Brightfield microscopy, 40× oil immersion · bone marrow aspirate smear: 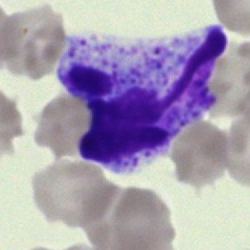
Cell: artifact.